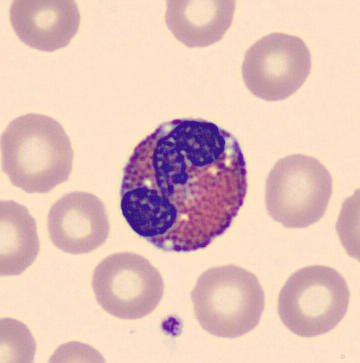

Acquisition: Peripheral blood smear. {"cell_type": "eosinophilic granulocyte"}